Bone marrow aspirate smear:
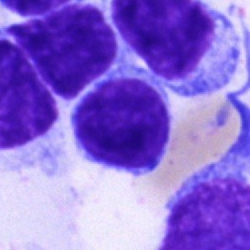

Showing a lymphocyte.